Bone marrow smear — 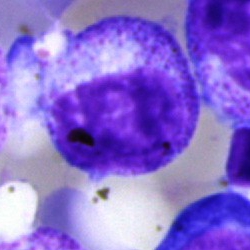
Q: What is the morphological classification of this cell?
A: This is a myelocyte.